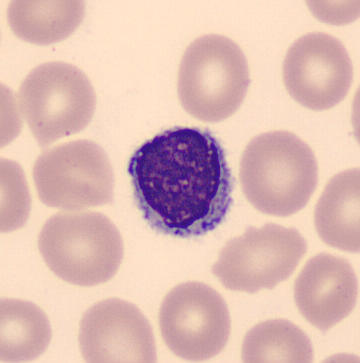
Specimen: peripheral blood film.
Morphological class: lymphocyte.
Lineage: lymphoid.